Bone marrow smear.
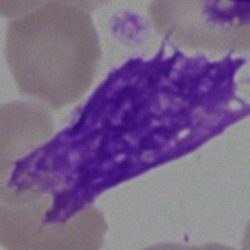 Q: What is shown here?
A: It is an artefact.